Bone marrow aspirate smear. 250 by 250 pixels: 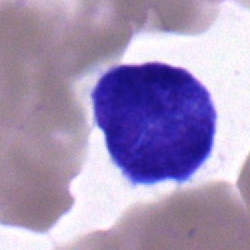
Cell at the center identified as a blast.